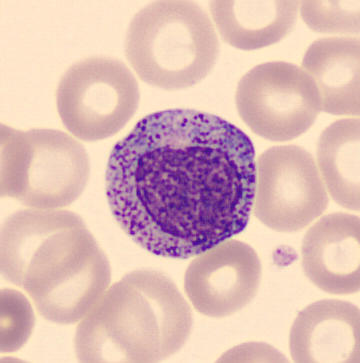
Showing a progranulocyte.

Automated cell imaging (CellaVision DM96); peripheral blood smear.